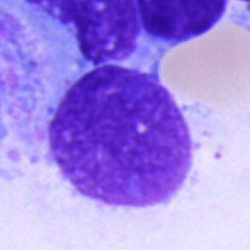 Specimen: bone marrow smear.
Classification: artefact.